Peripheral blood film:
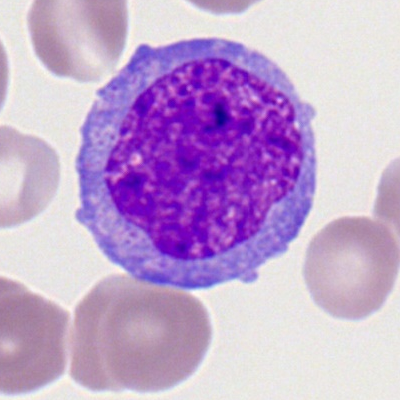 Specimen: peripheral blood film.
Cell: monocyte.
Lineage: myeloid.